Bone marrow aspirate smear.
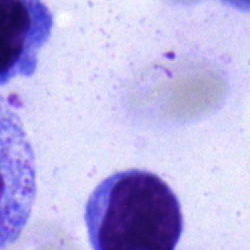 Q: What is the morphological classification of this cell?
A: It is a lymphocyte.